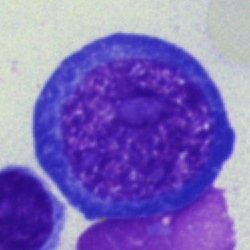
Q: What is shown here?
A: A normoblast.